Bone marrow smear; single-cell crop — 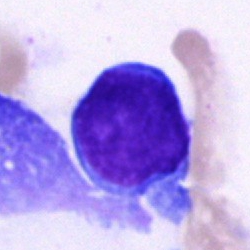
Lymphocyte.